Bone marrow smear. 40× oil immersion.
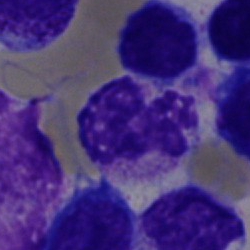

Q: What is the morphological classification of this cell?
A: A polymorphonuclear neutrophil.